Pappenheim-stained; bone marrow smear
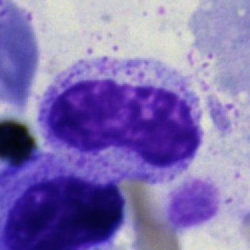
Q: What type of cell is this?
A: It is a stab cell.